Bone marrow smear — 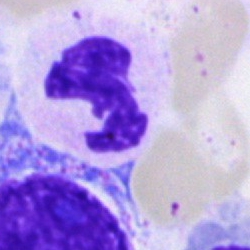
Morphology consistent with a polymorphonuclear neutrophil.